Bone marrow aspirate smear
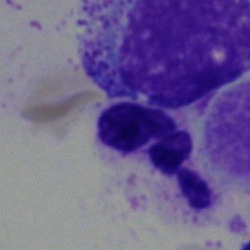Impression → neutrophil (segmented).